Bone marrow aspirate smear.
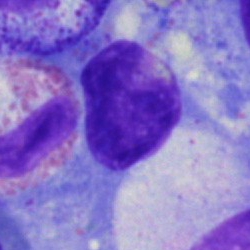
Morphology — artefact.